Bone marrow aspirate smear · single-cell crop.
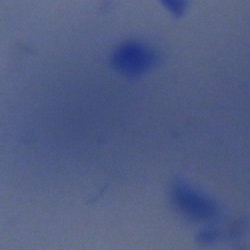 Morphology consistent with an artefact.